Bone marrow aspirate smear:
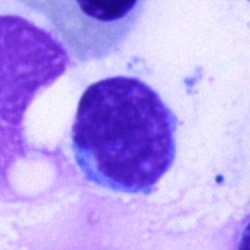Showing a lymphocyte.